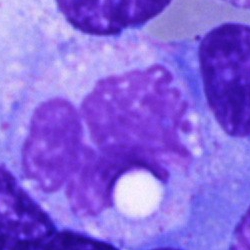

Morphology consistent with a monocyte.